Bone marrow aspirate smear: 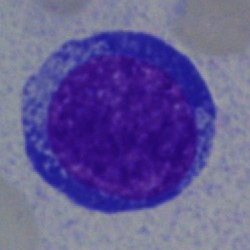 {"cell_type": "pronormoblast", "lineage": "erythroid"}